Bone marrow aspirate smear: 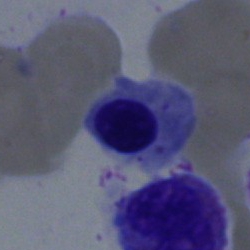
This is a nucleated red cell.